Bone marrow aspirate smear.
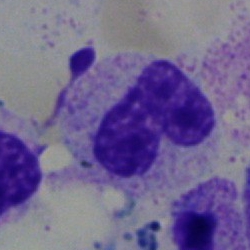 A stab cell.